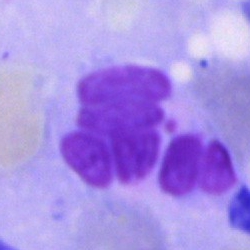Cell at the center identified as an artefact.